Bone marrow aspirate smear · cropped around one cell · 250 by 250 pixels — 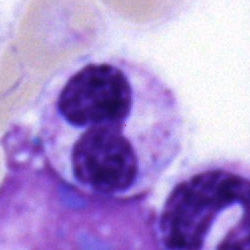
Cell at the center identified as a neutrophil (segmented).